Bone marrow aspirate smear; MGG-stained: 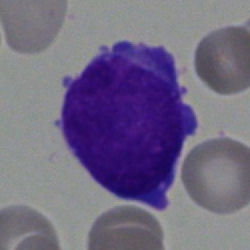

Q: What type of cell is this?
A: It is a promyelocyte.